Single-cell crop. Bone marrow aspirate smear. Brightfield microscopy, 40× oil immersion
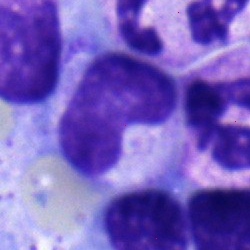 Cell at the center identified as a neutrophil (band).